Bone marrow aspirate smear. 40× oil immersion.
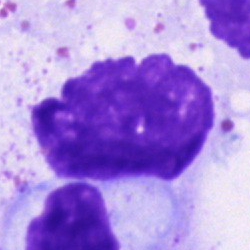
Cell at the center identified as an artefact.